250 by 250 pixels · bone marrow aspirate smear: 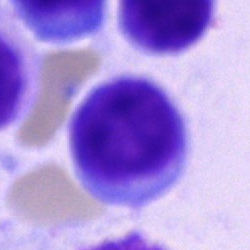This is a lymphocyte.